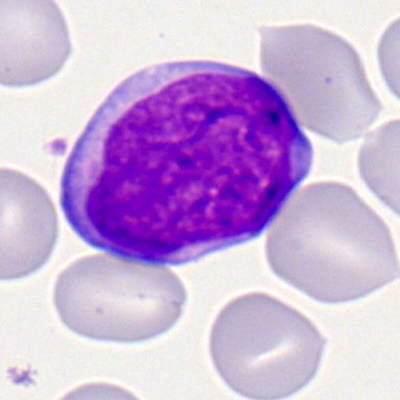
Q: What is shown here?
A: It is a myeloid blast.